Bone marrow aspirate smear
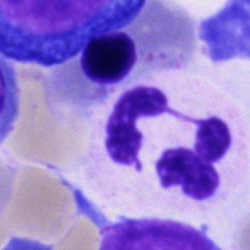

Morphology — segmented neutrophil.